May-Grünwald-Giemsa stain; bone marrow aspirate smear: 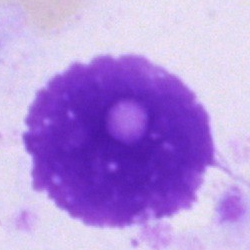 Cell type — artifact.